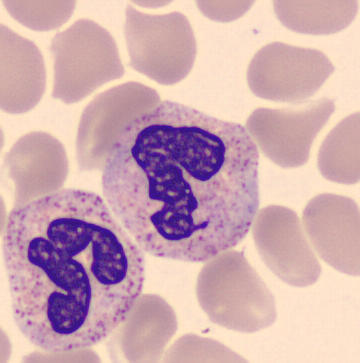
{"cell_type": "neutrophil (segmented)", "lineage": "myeloid"}